Bone marrow aspirate smear.
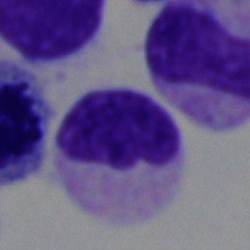

The cell type is unidentifiable cell.